Bone marrow aspirate smear
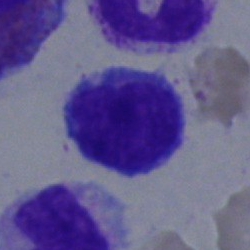 Specimen: bone marrow smear.
Cell: lymphocyte.